Bone marrow aspirate smear: 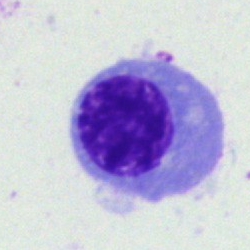 Q: What cell is this?
A: A nucleated red blood cell.